Bone marrow smear:
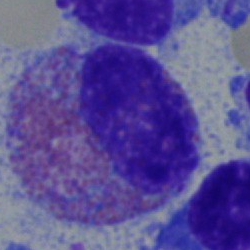

Impression → eosinophil.